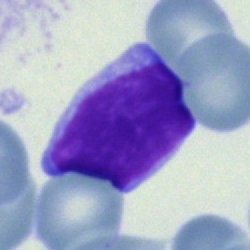

{"cell_type": "lymphocyte"}